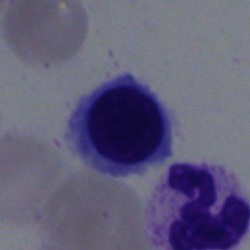
Specimen: bone marrow aspirate smear.
Cell type: nucleated red cell.